Bone marrow aspirate smear.
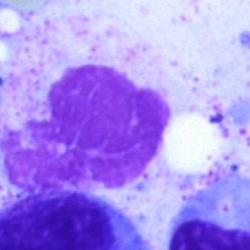The classification is artefact.